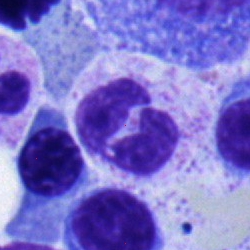 Specimen: bone marrow smear.
Cell type: segmented neutrophil.